Bone marrow smear; 40× objective, oil immersion — 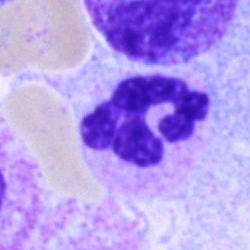

Q: Which cell type is shown here?
A: This is a polymorphonuclear neutrophil.